Peripheral blood smear.
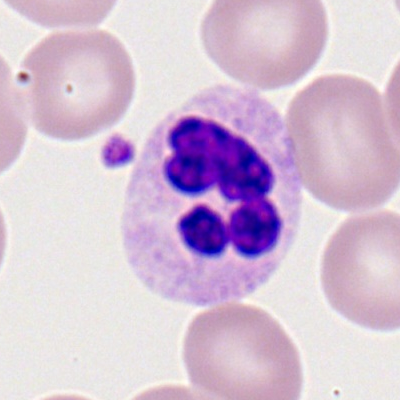
Q: Which cell type is shown here?
A: A segmented neutrophil.